Bone marrow smear; 40× oil immersion; 250×250 px:
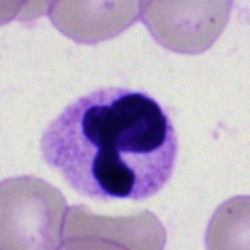

Specimen: bone marrow aspirate smear.
Cell: neutrophil (segmented).